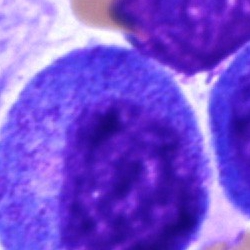
Cell = progranulocyte.